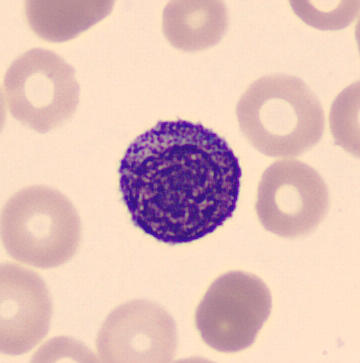

Image: 360×363 px. Peripheral blood film. May-Grünwald-Giemsa-stained.
Impression → myelocyte.